Bone marrow smear. May-Grünwald-Giemsa stain.
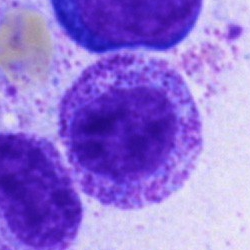{"cell_type": "myelocyte", "lineage": "myeloid"}